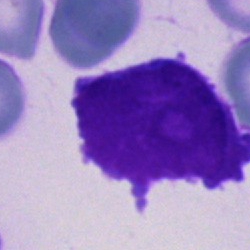
Morphology — blast cell.